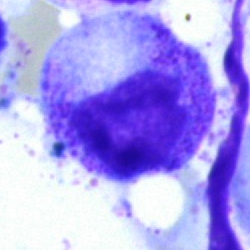Q: What is the morphological classification of this cell?
A: It is a myelocyte.